May-Grünwald-Giemsa/Pappenheim stain. Field centered on one cell. Bone marrow aspirate smear: 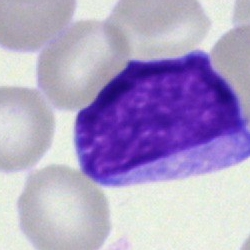 Cell = blast.